Bone marrow smear:
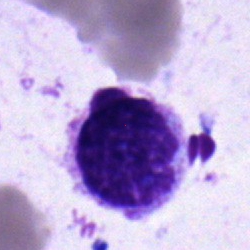 Cell at the center identified as a monocyte.